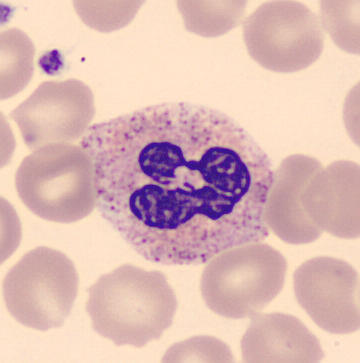
A polymorphonuclear neutrophil.

Image: Peripheral blood film.